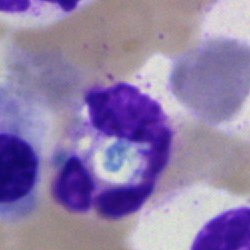
Cell = segmented neutrophil.